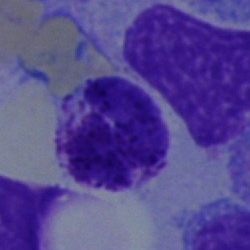
Cell at the center identified as an artifact.